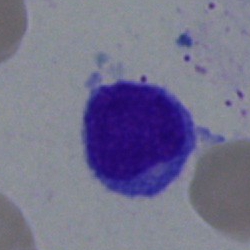
Single-cell crop from a bone marrow smear: lymphocyte.